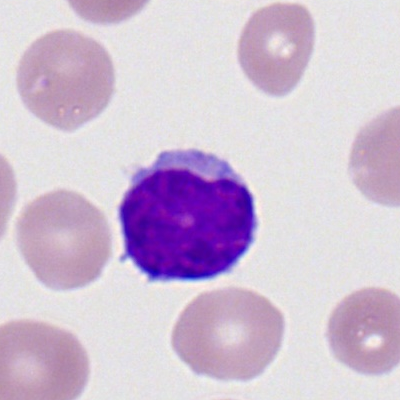 Morphological class = lymphocyte.